Bone marrow aspirate smear · brightfield microscopy, 40× oil immersion: 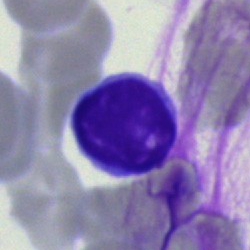Classification — lymphocyte.